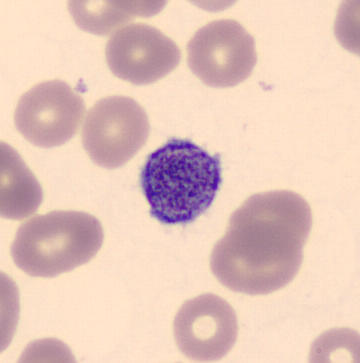

A platelet. Preparation: Peripheral blood film.